Bone marrow aspirate smear
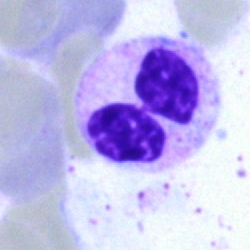Q: Identify the cell.
A: It is a polymorphonuclear neutrophil.